Pappenheim-stained; bone marrow aspirate smear
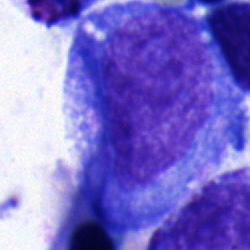Cell type — promyelocyte.